Bone marrow smear
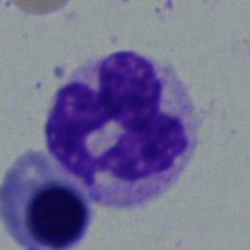 Impression → monocyte.